Bone marrow aspirate smear:
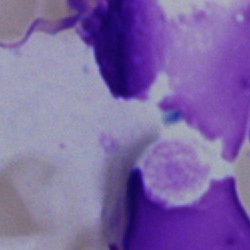Classification — artifact.